Bone marrow aspirate smear — 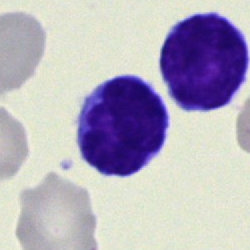Q: What is shown here?
A: A lymphocyte.